Bone marrow aspirate smear. Image size 250×250: 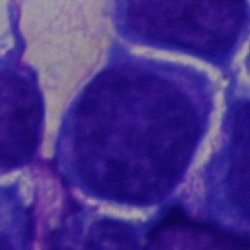
Impression → blast.